Brightfield microscopy, 40× oil immersion. Bone marrow smear. Cropped around one cell
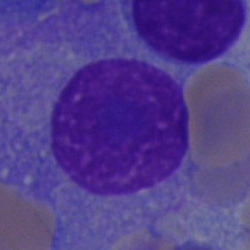
A plasmacyte.